Bone marrow smear. Brightfield microscopy, 40× oil immersion — 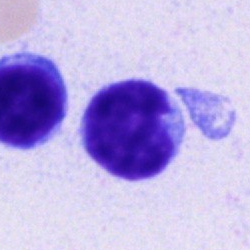 Specimen: bone marrow smear.
Cell type: lymphocyte.
Lineage: lymphoid.